May-Grünwald-Giemsa/Pappenheim stain. Bone marrow aspirate smear — 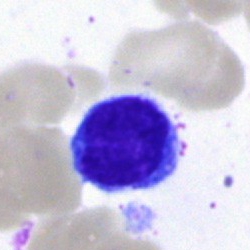Cell at the center identified as a lymphocyte.